Bone marrow aspirate smear; brightfield microscopy, 40× oil immersion; single-cell crop:
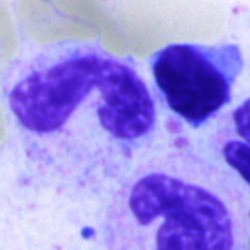Specimen: bone marrow aspirate smear.
Morphological class: band-form neutrophil.
Lineage: myeloid.